Bone marrow smear:
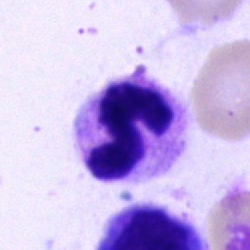

This is a neutrophil (segmented).